Bone marrow smear; brightfield microscopy, 40× oil immersion.
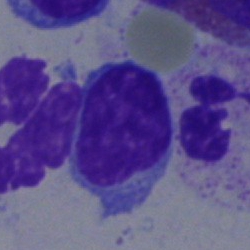The morphological class is lymphocyte.